Bone marrow smear: 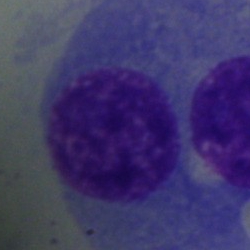
Q: What cell is this?
A: A plasmacyte.